Bone marrow smear: 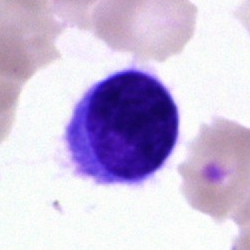Cell type — lymphocyte.